Peripheral blood smear — 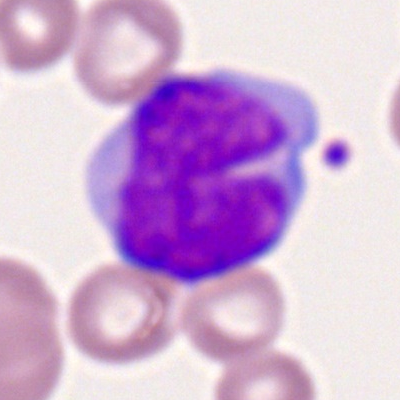 This is a monocyte.